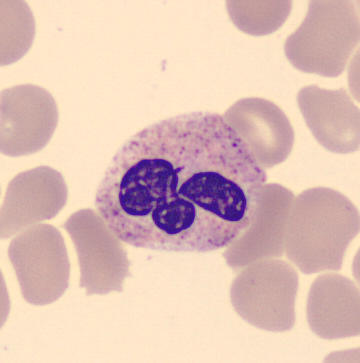

Peripheral blood smear.
This is a neutrophil (segmented).